Peripheral blood smear: 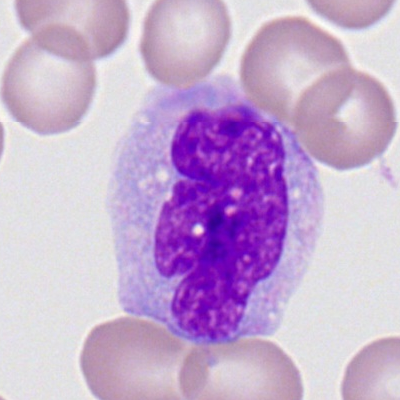
Monocyte.